Bone marrow aspirate smear:
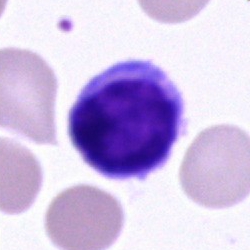
Impression → lymphocyte.